Bone marrow aspirate smear. Single-cell crop:
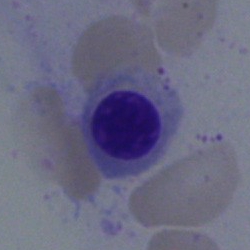

Normoblast.